Bone marrow smear — 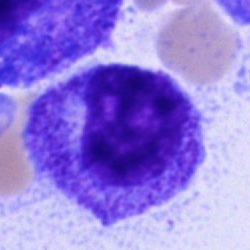

Cell type — promyelocyte.